Bone marrow smear:
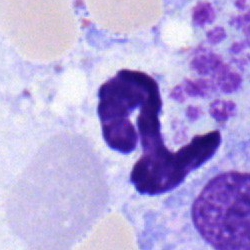

Q: What is the morphological classification of this cell?
A: This is a neutrophil (segmented).